Bone marrow smear
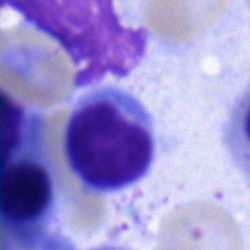

Cell type: lymphocyte.